May-Grünwald-Giemsa/Pappenheim stain. Bone marrow aspirate smear. 40× oil immersion: 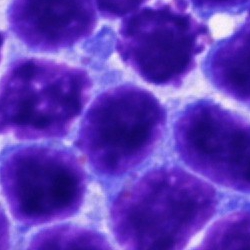

This is a lymphocyte.